Peripheral blood film. CellaVision DM96
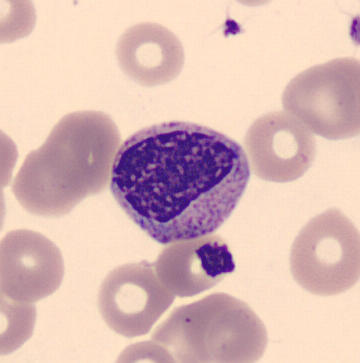 Cell at the center identified as a myelocyte.